Bone marrow aspirate smear · image size 250×250 · 40× objective, oil immersion:
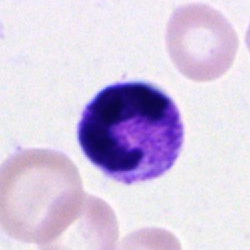 Morphological class = neutrophil (segmented).